40× objective, oil immersion; May-Grünwald-Giemsa/Pappenheim stain; bone marrow smear — 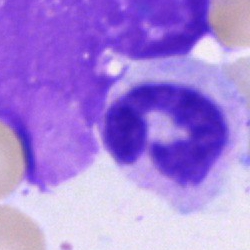The cell is band neutrophil.